May-Grünwald-Giemsa stain; bone marrow smear; single-cell crop — 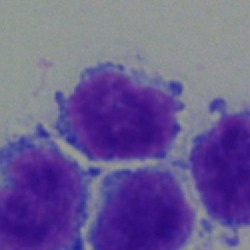Morphology consistent with a lymphocyte.